Bone marrow smear:
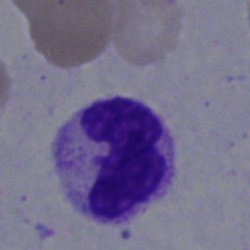Morphological class — segmented neutrophil.